Bone marrow aspirate smear; single-cell crop; 250×250 — 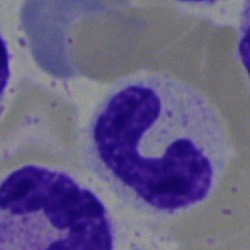 Morphology — stab cell.